Bone marrow aspirate smear.
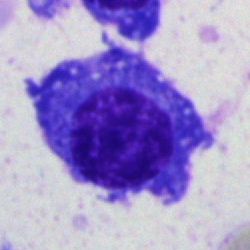
Cell type: plasma cell.